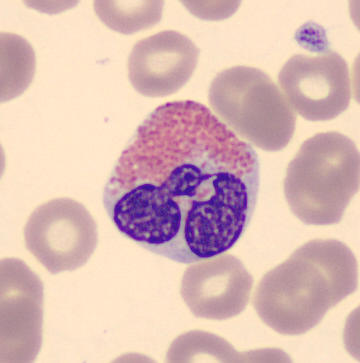
Cell = eosinophil.